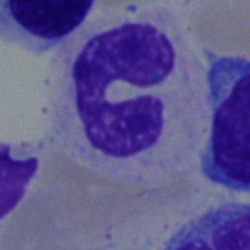

Cell type: band-form neutrophil.